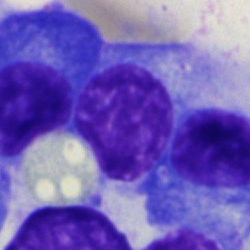 Impression → plasmacyte.